Image size 250×250 · May-Grünwald-Giemsa/Pappenheim stain · bone marrow aspirate smear: 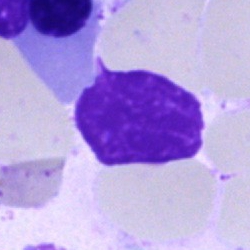This is an artifact.